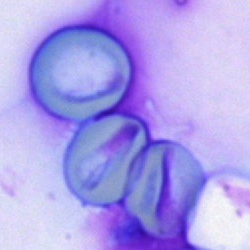Morphology — artefact.